Bone marrow aspirate smear · image size 250×250:
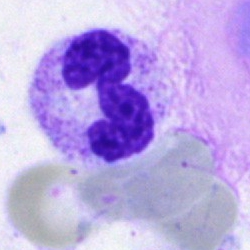 Q: Identify the cell.
A: This is a segmented neutrophil.